Bone marrow smear:
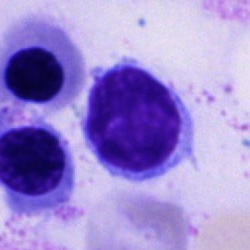 Specimen: bone marrow smear.
Classification: lymphocyte.
Lineage: lymphoid.